Bone marrow aspirate smear
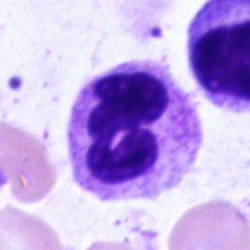Segmented neutrophil.